Bone marrow smear · brightfield, 40× oil-immersion objective · MGG-stained:
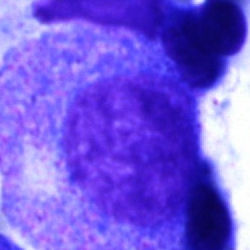

Promyelocyte.